Romanowsky stain; cropped around one cell; peripheral blood film — 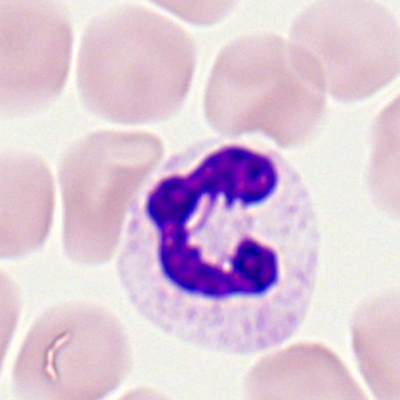 Specimen: peripheral blood smear.
Cell: neutrophil (segmented).
Lineage: myeloid.